Bone marrow aspirate smear: 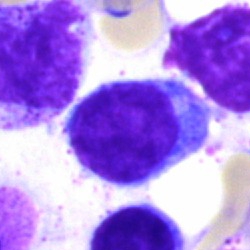

{"cell_type": "lymphocyte"}